250×250 px · bone marrow aspirate smear: 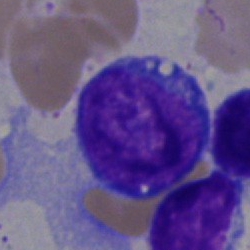
Morphology consistent with a blast cell.